Image size 250×250 · bone marrow aspirate smear: 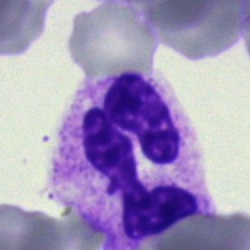 Showing a polymorphonuclear neutrophil.